Bone marrow smear
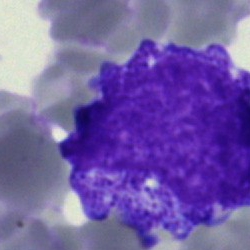

Progranulocyte.